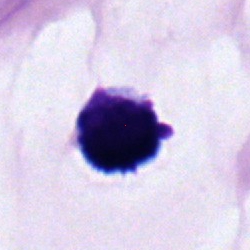 Morphology — lymphocyte.